Bone marrow smear — 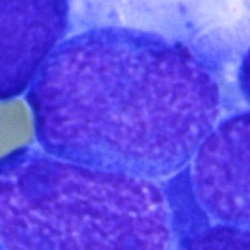

Q: What type of cell is this?
A: It is a blast.